Brightfield microscopy, 40× oil immersion · bone marrow aspirate smear
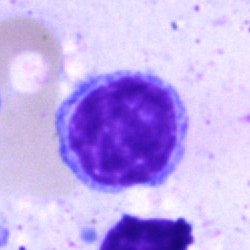Lymphocyte.